MGG-stained; bone marrow smear:
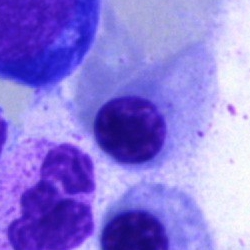
Basophil.